250 by 250 pixels · May-Grünwald-Giemsa stain · bone marrow aspirate smear — 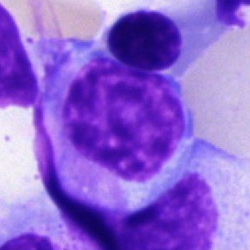 Cell type: lymphocyte.